Bone marrow smear — 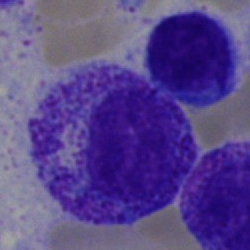

Myelocyte.